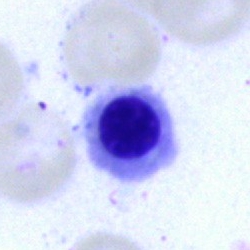 Q: Identify the cell.
A: It is a nucleated red blood cell.